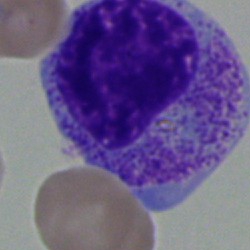 Q: What type of cell is this?
A: A progranulocyte.